250 by 250 pixels. Bone marrow smear:
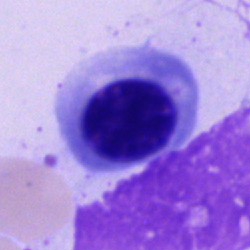 Specimen: bone marrow aspirate smear.
Morphological class: nucleated red cell.